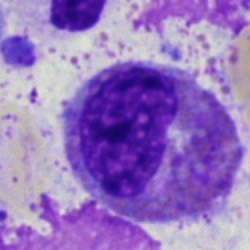
Specimen: bone marrow smear.
Morphological class: eosinophilic granulocyte.
Lineage: myeloid.